Bone marrow smear. 250×250.
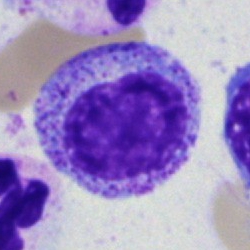 Morphology → myelocyte.